250×250 · bone marrow smear:
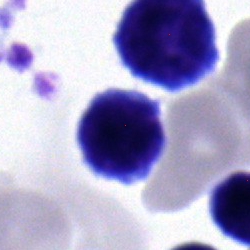

The cell shown is a lymphocyte.